Pappenheim-stained. Bone marrow aspirate smear. Field centered on one cell: 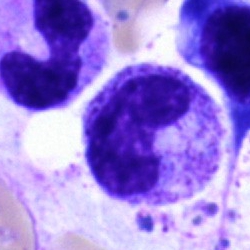Metamyelocyte.